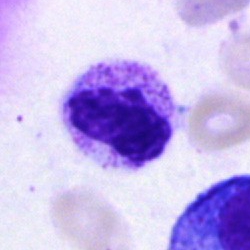

Morphological class = neutrophil (segmented).